Bone marrow aspirate smear: 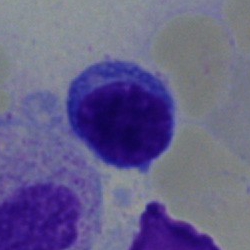

Q: Identify the cell.
A: A lymphocyte.